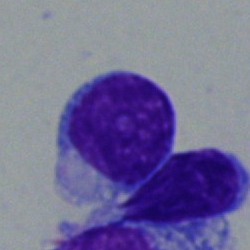 The morphological class is lymphocyte.